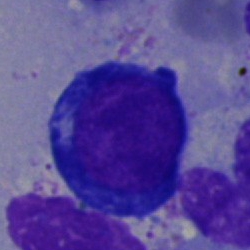

Specimen: bone marrow smear.
Cell: nucleated red blood cell.
Lineage: erythroid.